Bone marrow aspirate smear · Pappenheim-stained · field centered on one cell
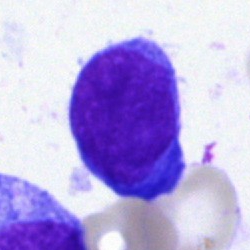 The cell shown is a blast.